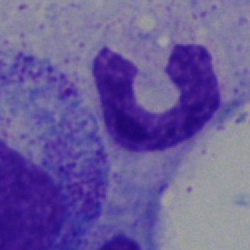A polymorphonuclear neutrophil.